Bone marrow aspirate smear; 40× oil immersion: 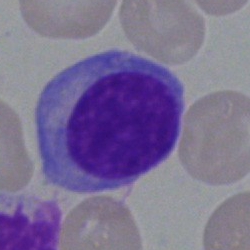
The cell shown is a plasmacyte.